Bone marrow aspirate smear — 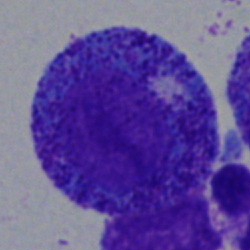

Cell type = promyelocyte.